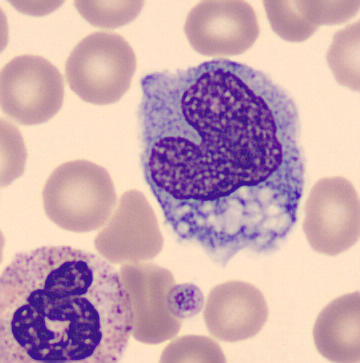

The cell type is monocyte. Preparation: Peripheral blood smear.